40× objective, oil immersion; bone marrow smear
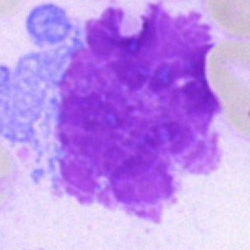 An artefact.